Bone marrow smear
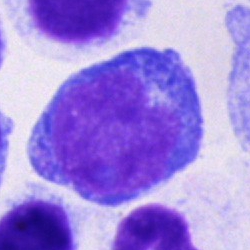 The cell shown is a blast.